Bone marrow aspirate smear: 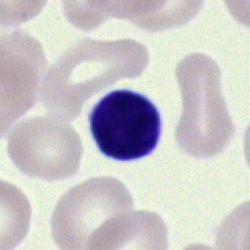Q: What type of cell is this?
A: It is a lymphocyte.